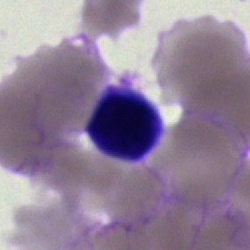

An artifact.